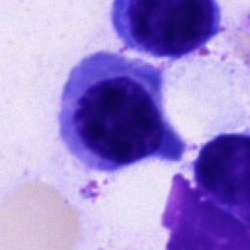 Classification: erythroblast.